250×250; bone marrow smear:
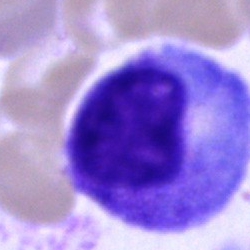
Cell at the center identified as a progranulocyte.